Bone marrow aspirate smear: 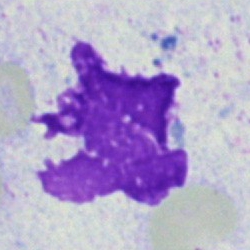
Q: What is shown here?
A: It is an artefact.